Peripheral blood film.
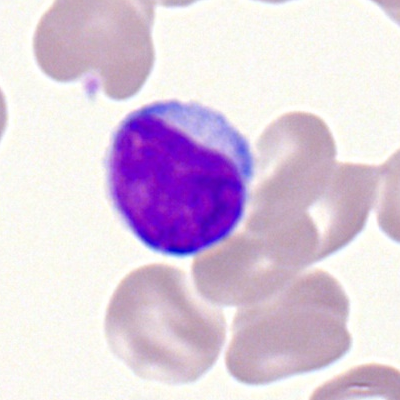 Cell — lymphocyte.